Peripheral blood smear
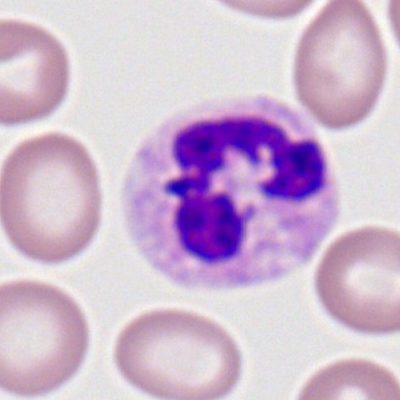

Morphology → polymorphonuclear neutrophil.